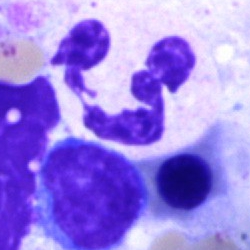

Q: What is the morphological classification of this cell?
A: It is a segmented neutrophil.